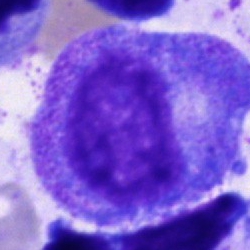 Progranulocyte.